250×250 px · bone marrow aspirate smear
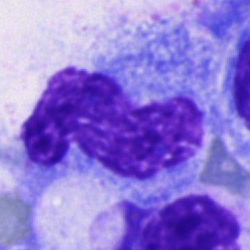
Impression — unidentifiable cell.